Bone marrow aspirate smear: 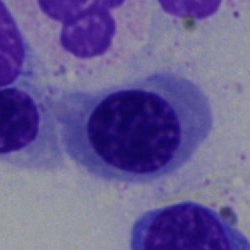
Cell at the center identified as a normoblast.